40× oil immersion. May-Grünwald-Giemsa/Pappenheim stain. Bone marrow smear.
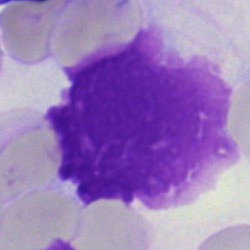

An artifact.